Bone marrow aspirate smear:
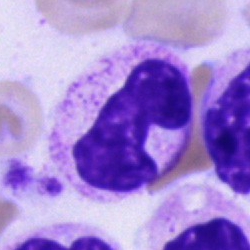
The classification is neutrophil (band).